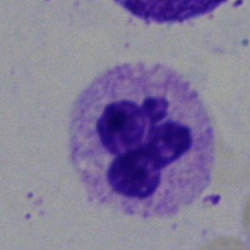A polymorphonuclear neutrophil.